May-Grünwald-Giemsa stain · cell of interest centered in the field · bone marrow aspirate smear.
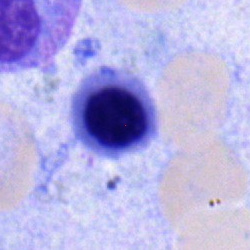 Q: Which cell type is shown here?
A: Normoblast.